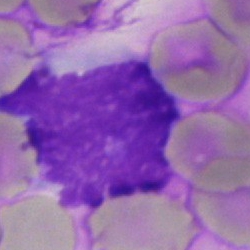Cell type = artifact.